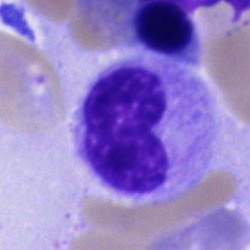
Cell — metamyelocyte.